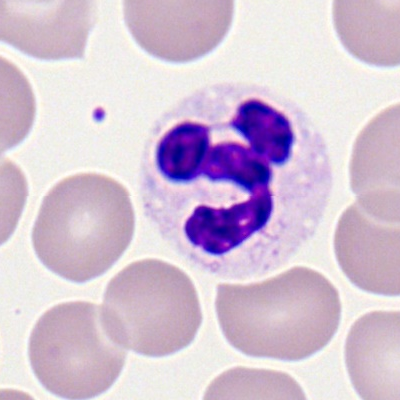

The cell shown is a segmented neutrophil.